Cell of interest centered in the field; bone marrow smear
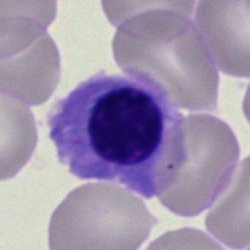

Morphological class: erythroblast.